Bone marrow smear; brightfield, 40× oil-immersion objective — 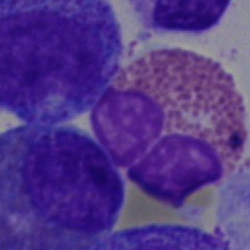Q: What is the morphological classification of this cell?
A: An eosinophil.